Bone marrow aspirate smear:
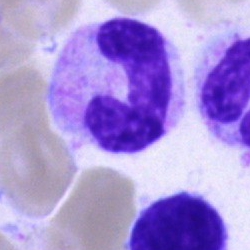The cell type is band neutrophil.